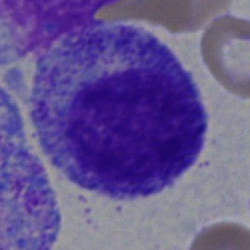Q: What type of cell is this?
A: A myelocyte.